Bone marrow smear · 40× oil immersion
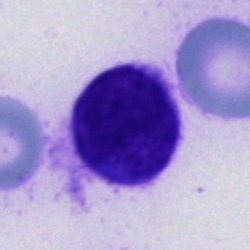Q: What type of cell is this?
A: This is an unidentifiable cell.